Bone marrow aspirate smear. Brightfield microscopy, 40× oil immersion
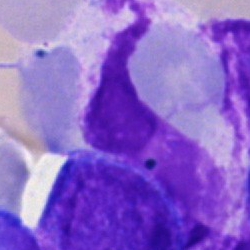
This is an artifact.